Field centered on one cell · bone marrow aspirate smear · image size 250×250 — 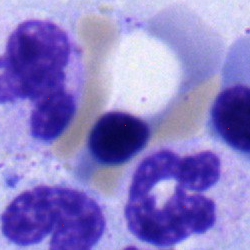The cell is nucleated red blood cell.